Bone marrow aspirate smear; 40× oil immersion — 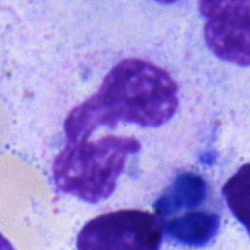

{"cell_type": "polymorphonuclear neutrophil", "lineage": "myeloid"}